40× oil immersion. Bone marrow smear.
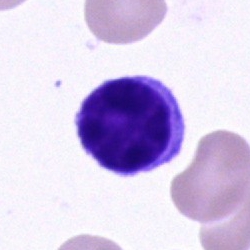

Cell: lymphocyte.